Bone marrow aspirate smear — 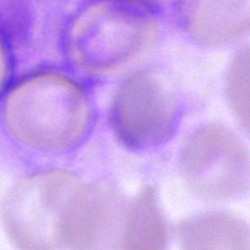

Morphological class: artifact.